40× objective, oil immersion · bone marrow aspirate smear: 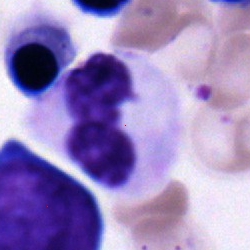 Specimen: bone marrow aspirate smear.
Cell: segmented neutrophil.